Bone marrow aspirate smear
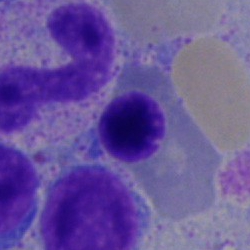 This is a nucleated red blood cell.